MGG-stained. Bone marrow smear.
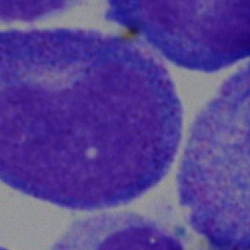 The cell type is promyelocyte.